Pappenheim-stained. Image size 250×250. Bone marrow aspirate smear: 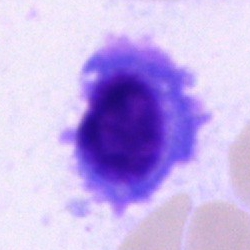 Showing a plasma cell.